Bone marrow aspirate smear; field centered on one cell; brightfield microscopy, 40× oil immersion:
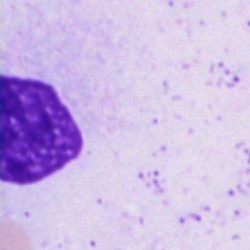

Specimen: bone marrow smear.
Classification: artifact.